Bone marrow smear. 250 by 250 pixels: 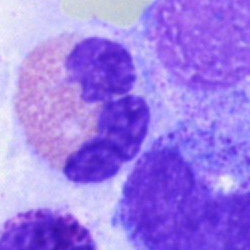Morphology consistent with an eosinophil.